Bone marrow smear: 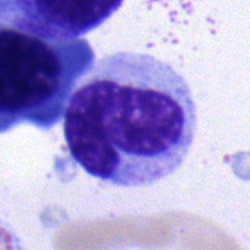Impression → stab cell.